May-Grünwald-Giemsa stain; bone marrow smear; image size 250×250: 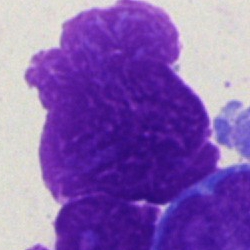
An artifact.